Brightfield, 40× oil-immersion objective. Bone marrow smear: 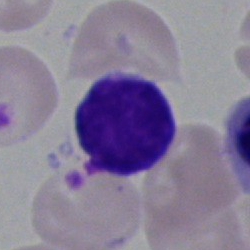

Specimen: bone marrow smear.
Cell: lymphocyte.